Single-cell crop; bone marrow aspirate smear: 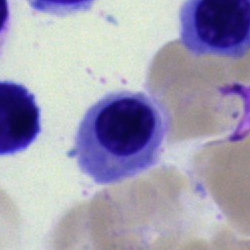 The cell type is nucleated red blood cell.